Bone marrow aspirate smear. 40× oil immersion.
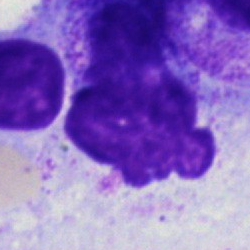

Cell type — artifact.